Pappenheim-stained; bone marrow smear — 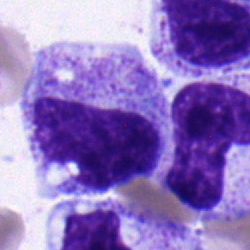

Classification = myelocyte.